Bone marrow smear · 250×250: 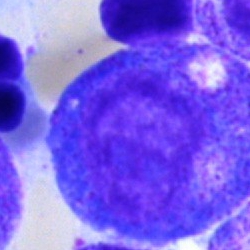Q: What cell is this?
A: This is a promyelocyte.